Bone marrow aspirate smear: 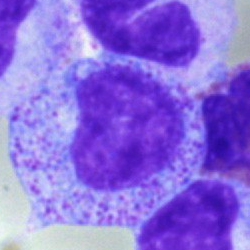 Cell at the center identified as a progranulocyte.